Bone marrow smear — 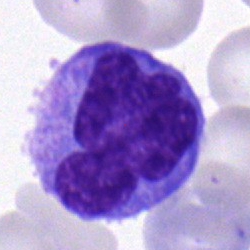 Impression — monocyte.